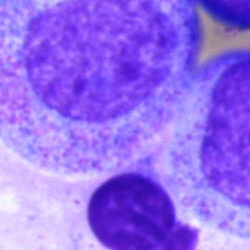 {"cell_type": "myelocyte"}